Bone marrow aspirate smear; MGG-stained; 250×250.
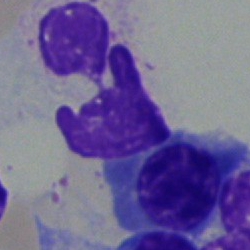
Specimen: bone marrow smear.
Cell type: normoblast.